Bone marrow smear.
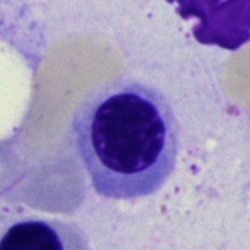
{"cell_type": "nucleated red cell", "lineage": "erythroid"}